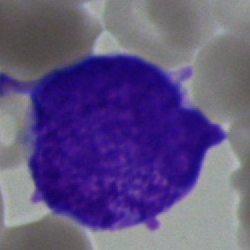Specimen: bone marrow smear.
Cell: blast.